Bone marrow smear.
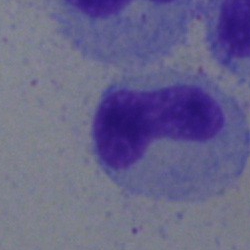

This is a stab cell.